Image size 250×250; bone marrow smear
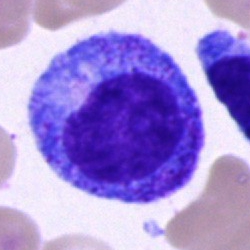Progranulocyte.